Single-cell crop; 250 by 250 pixels; bone marrow aspirate smear
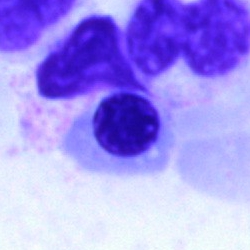 Showing a nucleated red blood cell.